Cropped around one cell · Pappenheim-stained · bone marrow smear
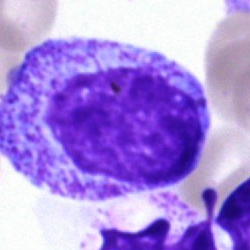
Morphology consistent with a myelocyte.